Bone marrow smear:
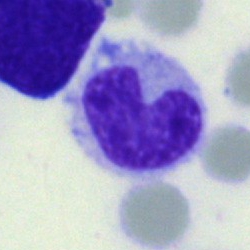 Q: What type of cell is this?
A: It is a promyelocyte.